Bone marrow smear — 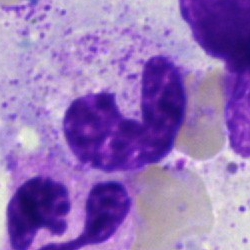Morphology — polymorphonuclear neutrophil.